Bone marrow aspirate smear — 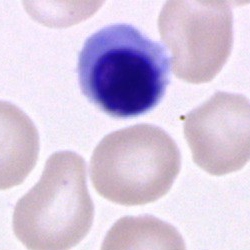

Specimen: bone marrow aspirate smear.
Cell: nucleated red cell.